Bone marrow aspirate smear. May-Grünwald-Giemsa/Pappenheim stain. Brightfield microscopy, 40× oil immersion:
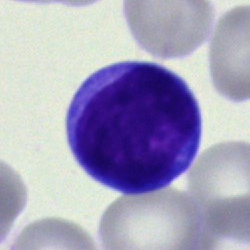Cell type = lymphocyte.